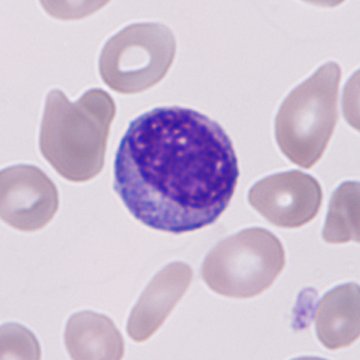

Showing a granulocyte precursor. Preparation: May Grünwald-Giemsa stain. Peripheral blood film.